Bone marrow smear — 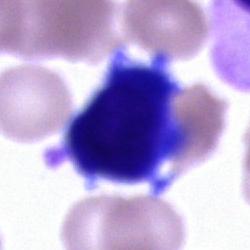 Cell type — artefact.